Bone marrow smear:
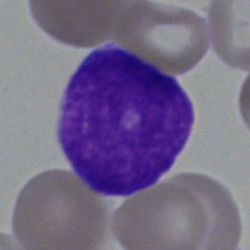
Q: What cell is this?
A: This is a blast cell.